Peripheral blood film:
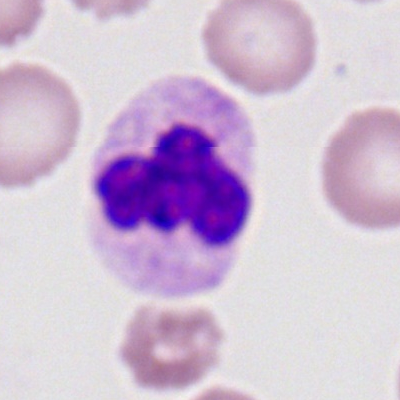
Specimen: peripheral blood smear.
Classification: neutrophil (segmented).
Lineage: myeloid.